Field centered on one cell; bone marrow smear.
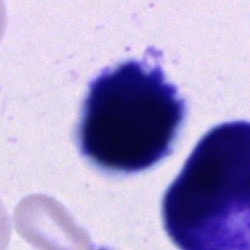 {"cell_type": "unidentifiable cell"}